Cropped around one cell. Bone marrow smear. 250 by 250 pixels.
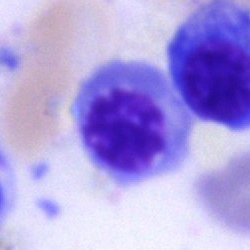Cell = nucleated red cell.